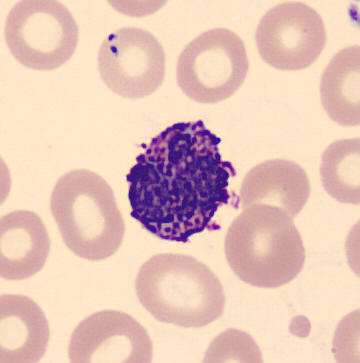

Acquisition: Cropped around one cell; MGG stain; peripheral blood film.
Morphology — basophil.